Image size 250×250 · bone marrow aspirate smear.
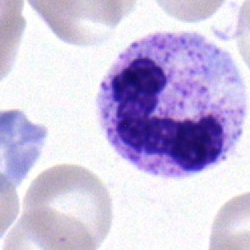
The cell shown is a neutrophil (band).